Bone marrow smear.
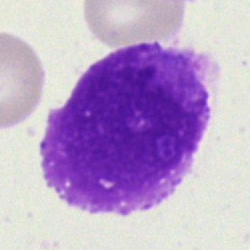Specimen: bone marrow aspirate smear.
Morphological class: artifact.